Peripheral blood film · Romanowsky-type stain — 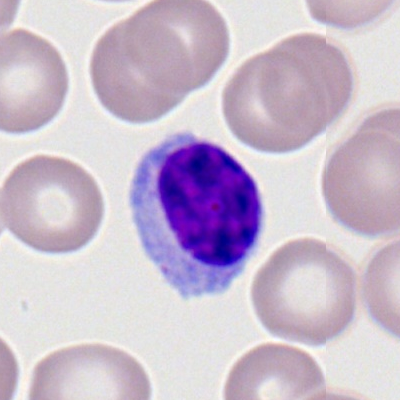 Q: Identify the cell.
A: It is a typical lymphocyte.